Bone marrow aspirate smear — 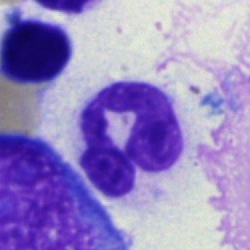 Classification = polymorphonuclear neutrophil.